Bone marrow smear — 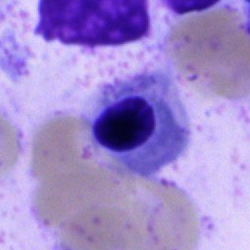Specimen: bone marrow smear.
Classification: erythroblast.
Lineage: erythroid.